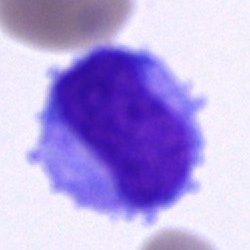

Classification: blast.